Bone marrow smear
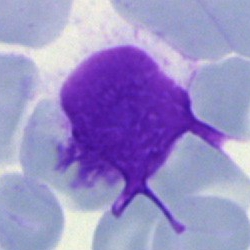 Cell — artefact.